Peripheral blood smear:
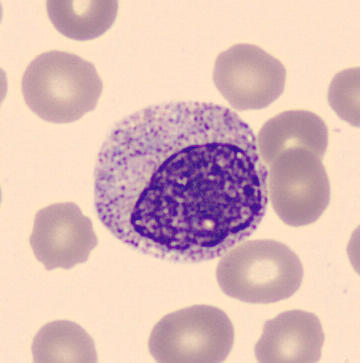 Cell — myelocyte.